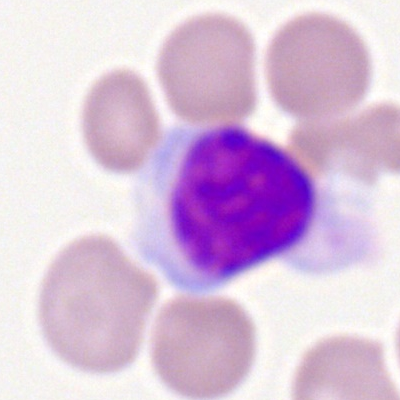
{"cell_type": "typical lymphocyte"}